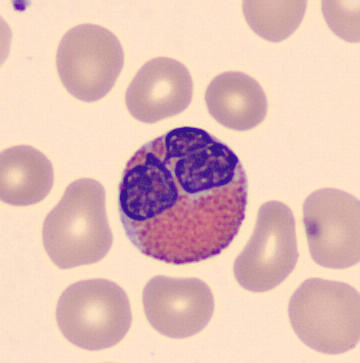

Showing an eosinophil.